Bone marrow aspirate smear; brightfield microscopy, 40× oil immersion; May-Grünwald-Giemsa/Pappenheim stain:
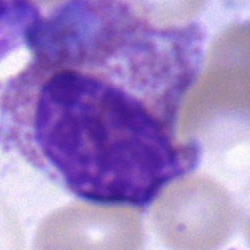

Q: What is shown here?
A: An eosinophilic granulocyte.